Bone marrow smear.
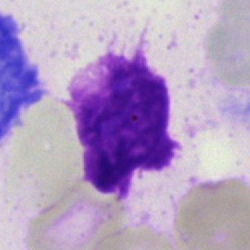 Cell at the center identified as an artefact.